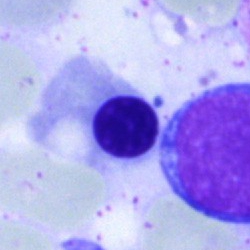
{"cell_type": "nucleated red cell", "lineage": "erythroid"}